Bone marrow aspirate smear; 250×250; 40× objective, oil immersion.
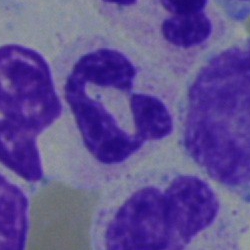

The classification is polymorphonuclear neutrophil.